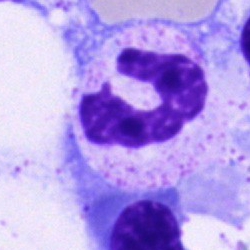
Specimen: bone marrow aspirate smear.
Cell: polymorphonuclear neutrophil.